Bone marrow smear
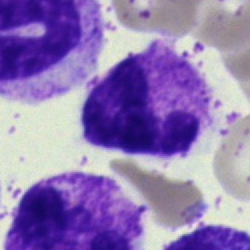A segmented neutrophil.